Bone marrow smear; single-cell crop.
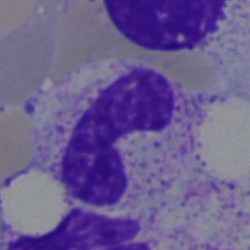 Q: Which cell type is shown here?
A: Segmented neutrophil.